Image size 250×250 · bone marrow smear: 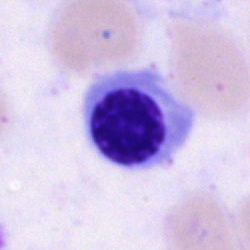 Q: What is the morphological classification of this cell?
A: This is a nucleated red cell.